Bone marrow aspirate smear; brightfield microscopy, 40× oil immersion
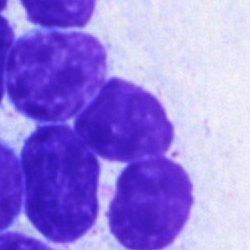Showing an artefact.